Bone marrow aspirate smear: 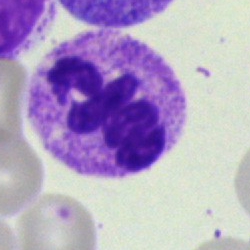

A segmented neutrophil.